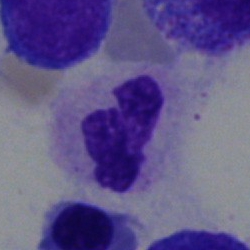 {"cell_type": "neutrophil (segmented)", "lineage": "myeloid"}